Bone marrow aspirate smear: 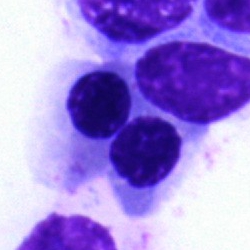 Morphology → erythroblast.